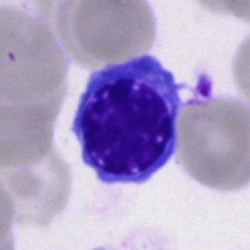Q: What is shown here?
A: A nucleated red blood cell.